Bone marrow smear
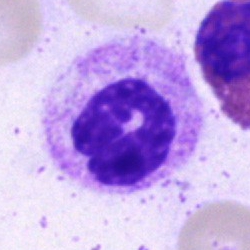

Cell type — polymorphonuclear neutrophil.